250 by 250 pixels; bone marrow smear.
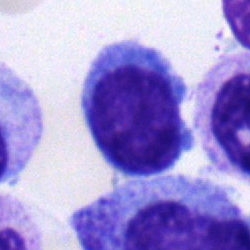 Classification = lymphocyte.